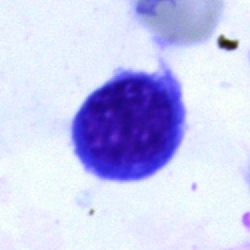
Q: What is the morphological classification of this cell?
A: Nucleated red cell.